Bone marrow smear
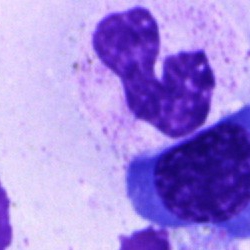
{"cell_type": "segmented neutrophil", "lineage": "myeloid"}